250×250 · bone marrow smear:
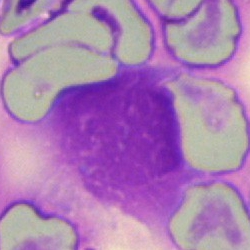{"cell_type": "artifact"}